Bone marrow aspirate smear
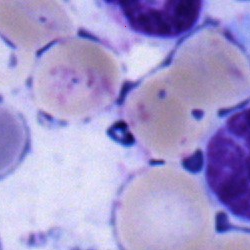 Impression — polymorphonuclear neutrophil.